Bone marrow smear · single-cell crop:
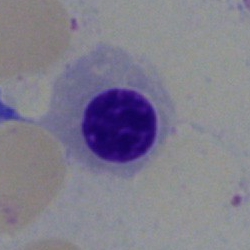Morphology — erythroblast.